Field centered on one cell. Bone marrow smear. 250×250 px
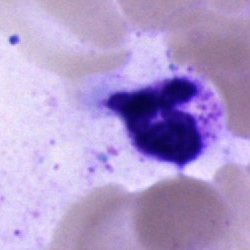
Classification — neutrophil (segmented).